Image size 250×250 · bone marrow aspirate smear — 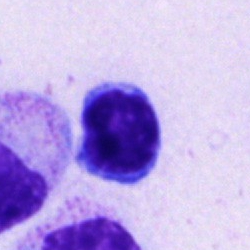 Specimen: bone marrow aspirate smear.
Morphological class: lymphocyte.
Lineage: lymphoid.